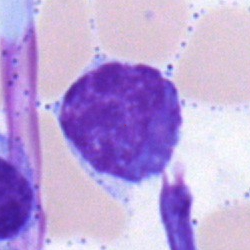 Morphology consistent with a lymphocyte.